Bone marrow aspirate smear · image size 250×250
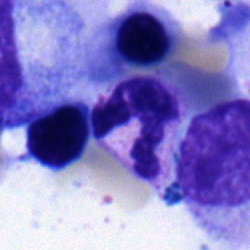

This is a neutrophil (segmented).